Bone marrow aspirate smear · cropped around one cell:
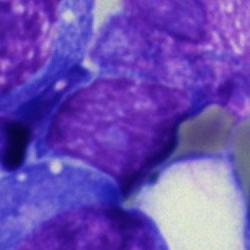

Cell at the center identified as a blast.